Bone marrow aspirate smear: 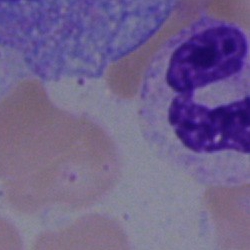
Classification = artefact.